Bone marrow smear
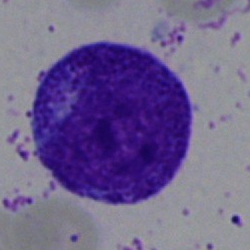 Specimen: bone marrow aspirate smear.
Cell: progranulocyte.
Lineage: myeloid.